Pappenheim-stained. Bone marrow aspirate smear — 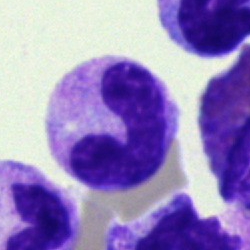
Specimen: bone marrow aspirate smear.
Cell type: neutrophil (band).
Lineage: myeloid.